Bone marrow smear. 250 by 250 pixels.
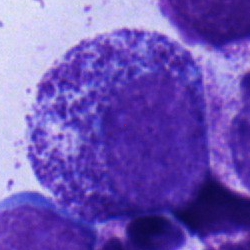
Promyelocyte.